Bone marrow smear — 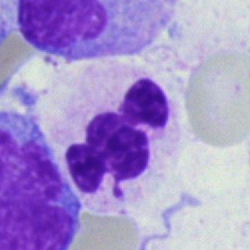 The morphological class is neutrophil (segmented).